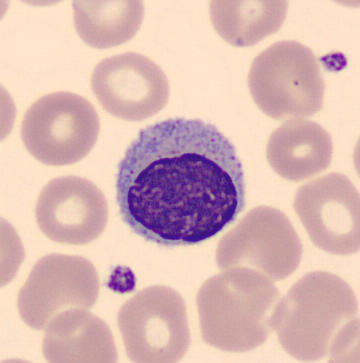 Preparation: CellaVision DM96 · peripheral blood film.
{"cell_type": "lymphocyte", "lineage": "lymphoid"}